Peripheral blood film:
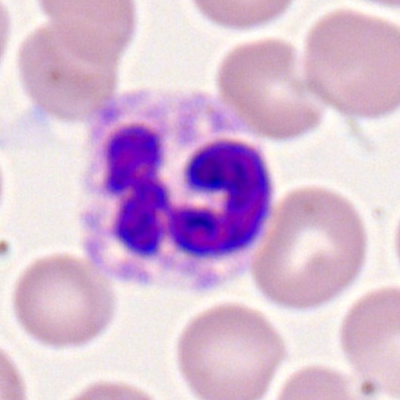

Neutrophil (segmented).